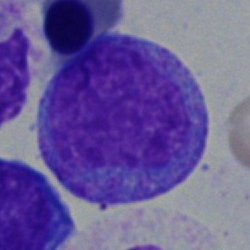Q: What is the morphological classification of this cell?
A: This is a progranulocyte.